Bone marrow smear. Cell of interest centered in the field.
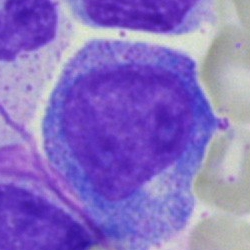Classification = promyelocyte.